Bone marrow smear
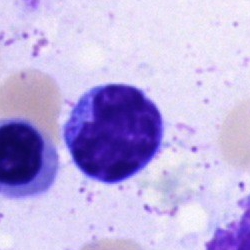 Specimen: bone marrow aspirate smear.
Morphological class: lymphocyte.
Lineage: lymphoid.